Bone marrow smear — 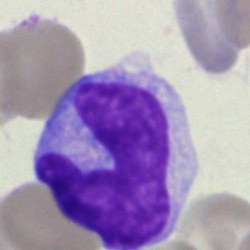

Specimen: bone marrow aspirate smear.
Morphological class: monocyte.
Lineage: myeloid.